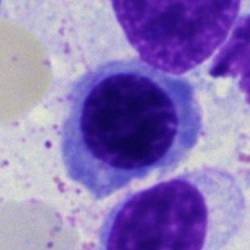 Cell type — normoblast.